Bone marrow smear. 250 by 250 pixels. Pappenheim-stained — 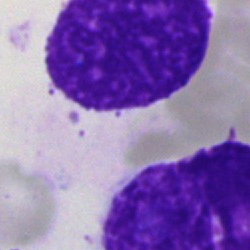 The cell type is artifact.